Cell of interest centered in the field · bone marrow aspirate smear · May-Grünwald-Giemsa/Pappenheim stain:
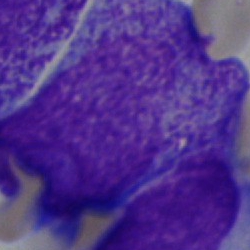
Morphology consistent with a promyelocyte.